Peripheral blood smear
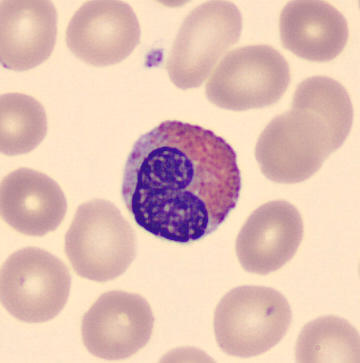 Q: Which cell type is shown here?
A: This is an eosinophil.